Bone marrow aspirate smear; MGG-stained
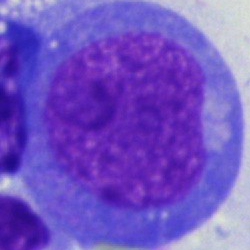 A blast.